Bone marrow aspirate smear:
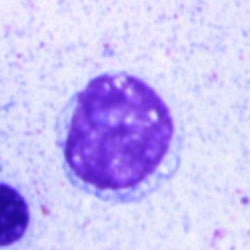 Impression → lymphocyte.